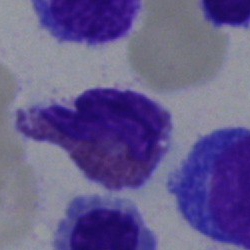 Q: What type of cell is this?
A: This is an eosinophil.